Bone marrow smear
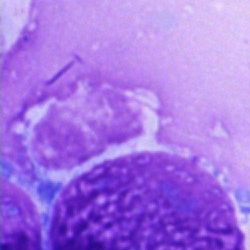Morphology → artefact.